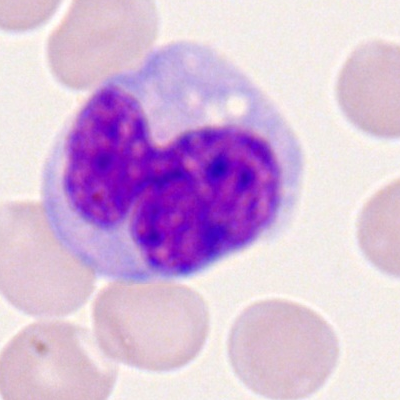
The morphological class is monocyte.